Bone marrow aspirate smear. 250 by 250 pixels. MGG-stained:
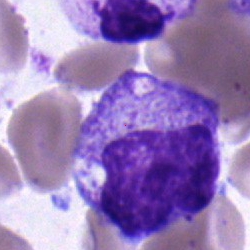 Impression — myelocyte.